250×250; bone marrow aspirate smear — 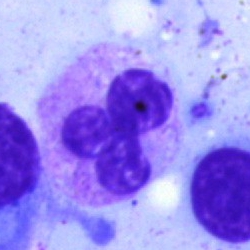Q: Which cell type is shown here?
A: A neutrophil (segmented).